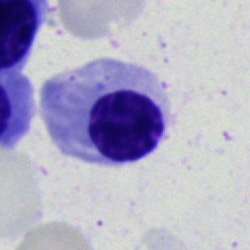

Q: What is shown here?
A: Erythroblast.